Bone marrow aspirate smear — 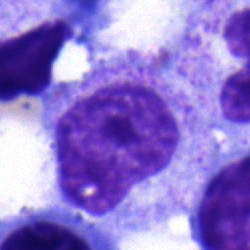

Morphology — metamyelocyte.